Bone marrow smear: 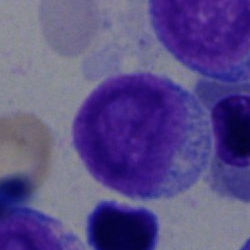 Blast.